Bone marrow smear. 40× oil immersion. Cell of interest centered in the field: 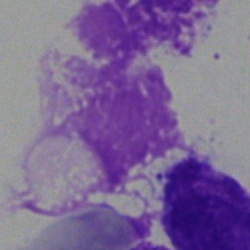

Morphology — artifact.